Cropped around one cell · bone marrow aspirate smear · 40× oil immersion.
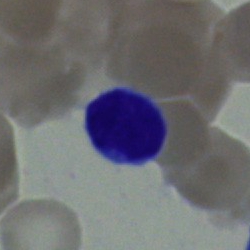 This is a lymphocyte.